Bone marrow aspirate smear: 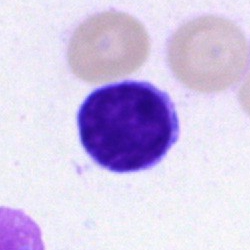Cell at the center identified as a lymphocyte.